Bone marrow smear · May-Grünwald-Giemsa/Pappenheim stain · brightfield microscopy, 40× oil immersion:
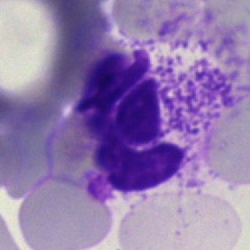Morphological class — segmented neutrophil.